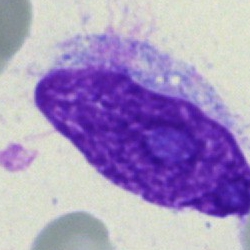 Showing an artefact.